Bone marrow aspirate smear — 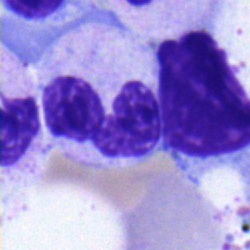 Impression → polymorphonuclear neutrophil.